Bone marrow aspirate smear. Image size 250×250
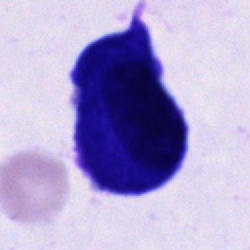

Specimen: bone marrow aspirate smear.
Morphological class: plasmacyte.
Lineage: lymphoid.